Bone marrow smear.
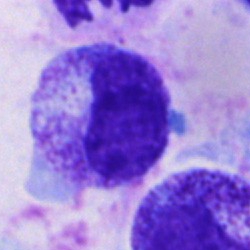

Classification — myelocyte.